Bone marrow smear
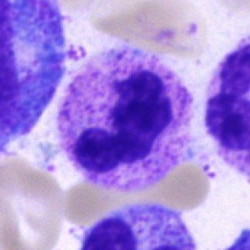 Cell: polymorphonuclear neutrophil.